Bone marrow aspirate smear — 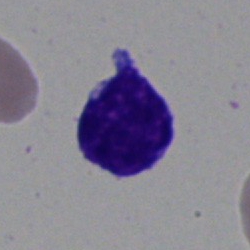
Morphology consistent with a blast cell.